Bone marrow smear
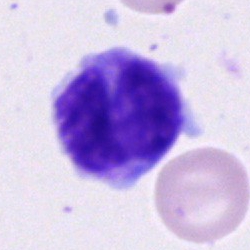
Q: Identify the cell.
A: It is a monocyte.